Bone marrow smear — 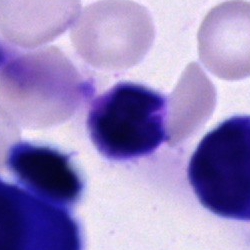

Morphology consistent with an unidentifiable cell.